Bone marrow smear
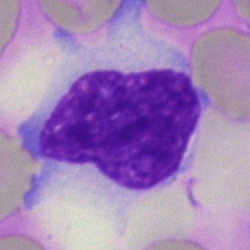Impression — lymphocyte.